Field centered on one cell · bone marrow smear · 40× oil immersion.
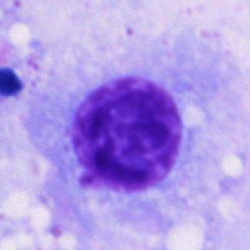 The cell type is plasmacyte.